Bone marrow smear — 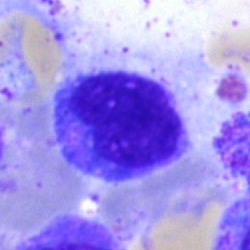 Cell at the center identified as a lymphocyte.